Peripheral blood smear; field centered on one cell.
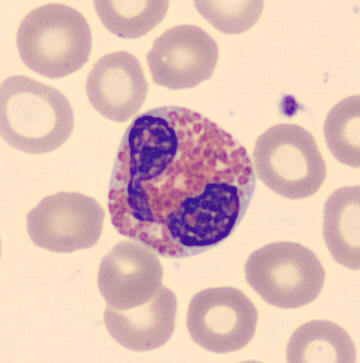 Impression — eosinophilic granulocyte.